Brightfield microscopy, 40× oil immersion; bone marrow aspirate smear:
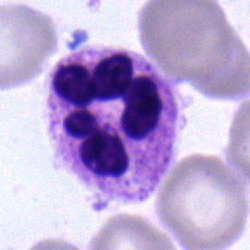 Morphology consistent with a polymorphonuclear neutrophil.